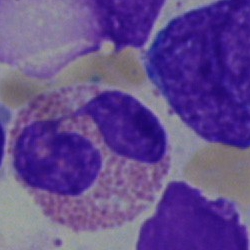Bone marrow aspirate smear, cell at the center — eosinophilic granulocyte.